Bone marrow smear:
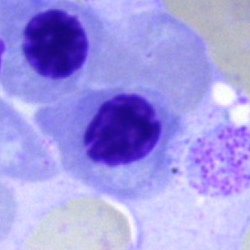Cell type: erythroblast.